250×250 px. Bone marrow aspirate smear: 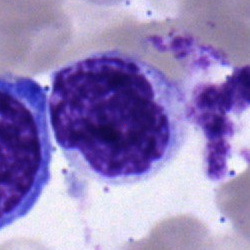

Classification — myelocyte.